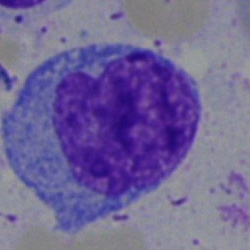Cell type = monocyte.